Brightfield, 100× oil-immersion objective; 400×400; peripheral blood film:
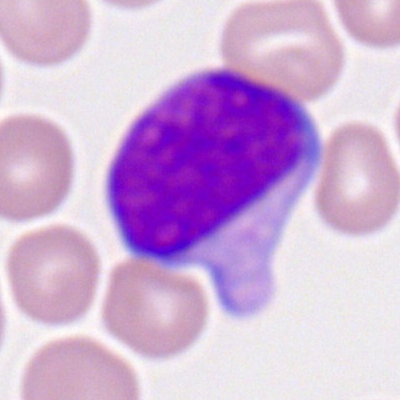 Cell at the center identified as a myeloid blast.